Bone marrow smear.
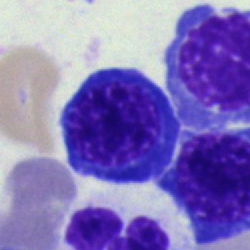Erythroblast.